Peripheral blood film. Romanowsky-type stain.
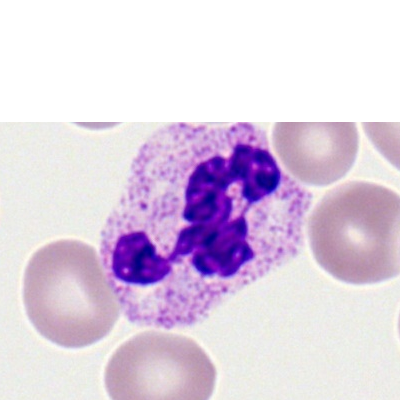
Impression → segmented neutrophil.